100× objective, oil immersion. Peripheral blood film:
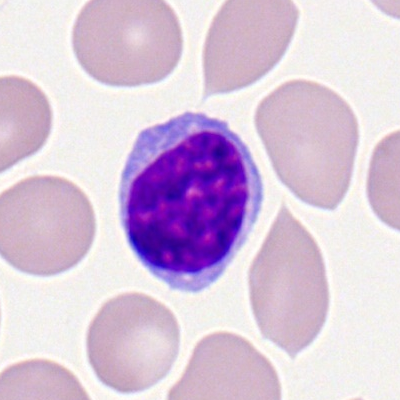

Classification: typical lymphocyte.